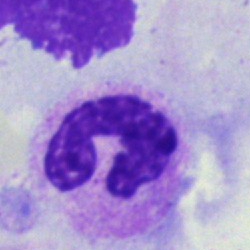

Specimen: bone marrow aspirate smear.
Cell: band neutrophil.